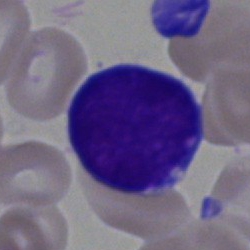

Bone marrow smear showing a blast cell.